May-Grünwald-Giemsa stain. Bone marrow aspirate smear. Cropped around one cell — 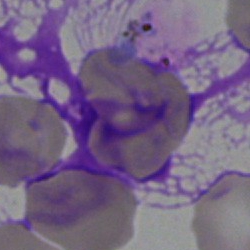
The cell shown is an artifact.